40× objective, oil immersion · bone marrow aspirate smear.
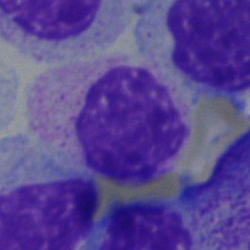 Specimen: bone marrow aspirate smear.
Morphological class: myelocyte.